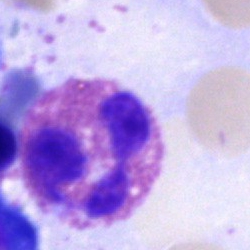Specimen: bone marrow smear.
Classification: eosinophilic granulocyte.